Peripheral blood smear · Romanowsky-type stain
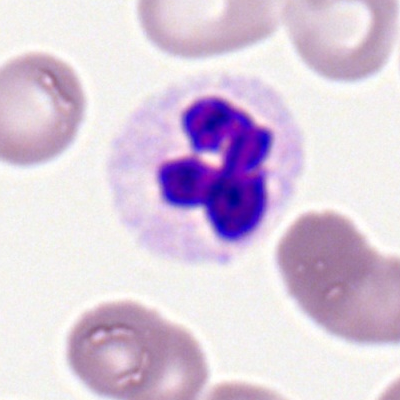

The cell shown is a neutrophil (segmented).